Bone marrow smear; cropped around one cell; May-Grünwald-Giemsa/Pappenheim stain:
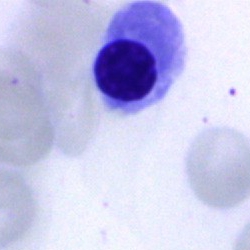
Specimen: bone marrow smear.
Classification: nucleated red cell.
Lineage: erythroid.